Bone marrow smear.
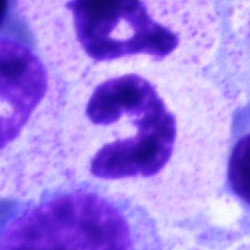This is a polymorphonuclear neutrophil.